250 by 250 pixels. Cropped around one cell. Bone marrow smear
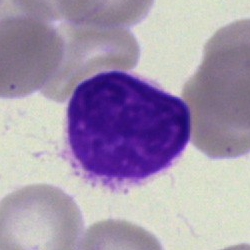Specimen: bone marrow aspirate smear.
Cell: artifact.